MGG-stained. Bone marrow smear — 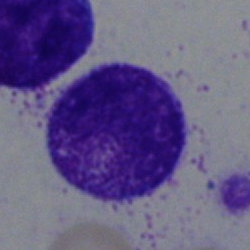Metamyelocyte.